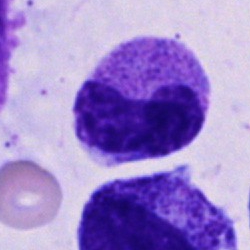

Specimen: bone marrow aspirate smear.
Classification: unidentifiable cell.